Bone marrow smear: 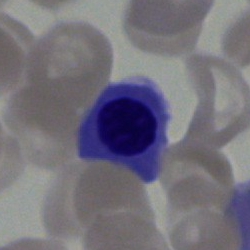
Morphology → normoblast.